40× objective, oil immersion; May-Grünwald-Giemsa/Pappenheim stain; bone marrow aspirate smear: 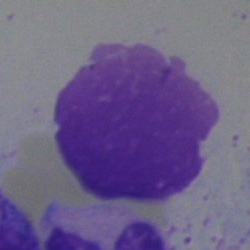

{"cell_type": "artefact"}